250 by 250 pixels · bone marrow aspirate smear.
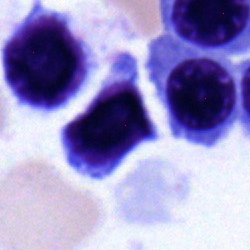
Cell — lymphocyte.